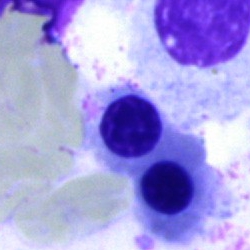

Q: What is the morphological classification of this cell?
A: Erythroblast.